Image size 250×250. Bone marrow aspirate smear:
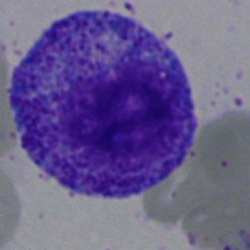The cell type is progranulocyte.